Bone marrow smear. 250×250:
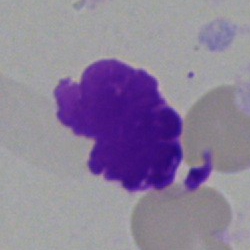

Impression — artifact.